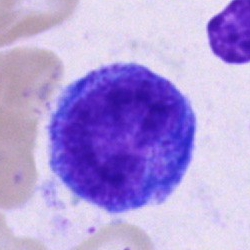
Q: Identify the cell.
A: This is a promyelocyte.